Bone marrow aspirate smear
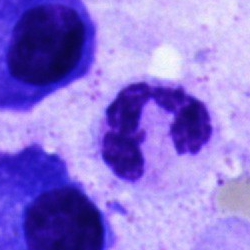 Impression — neutrophil (segmented).